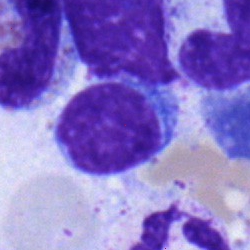 Bone marrow aspirate smear, cell at the center — lymphocyte.